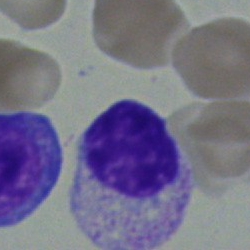Cell type = myelocyte.